Bone marrow smear · 250 by 250 pixels.
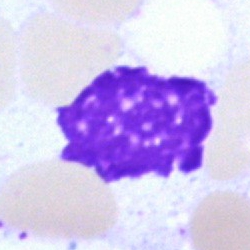Morphology → artefact.